Cropped around one cell; bone marrow aspirate smear; May-Grünwald-Giemsa stain — 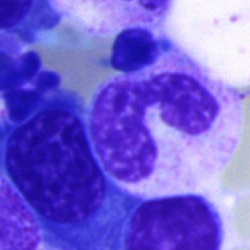 The cell shown is a segmented neutrophil.